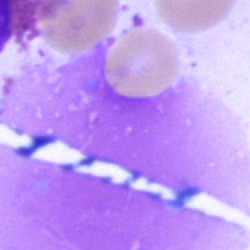
Specimen: bone marrow smear.
Morphological class: artifact.